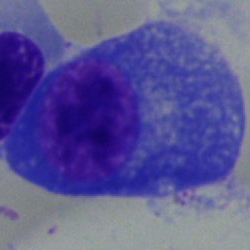 Cell: plasmacyte.